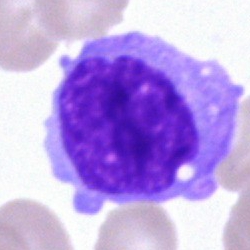

Bone marrow aspirate smear, cell at the center — monocyte.